Bone marrow aspirate smear — 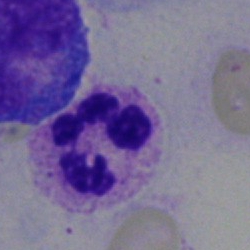 Classification: polymorphonuclear neutrophil.